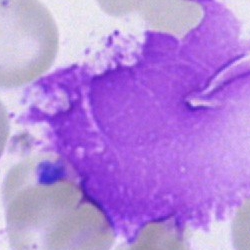 Artefact.